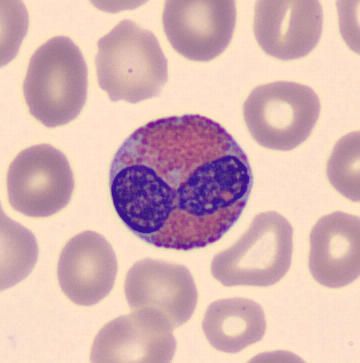

Q: Which cell type is shown here?
A: An eosinophilic granulocyte.

Preparation: Peripheral blood film.